Bone marrow aspirate smear. 40× oil immersion — 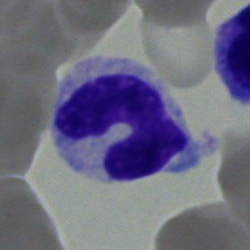

Impression → neutrophil (band).